Bone marrow aspirate smear: 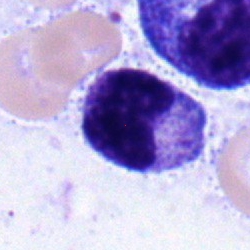 Q: Identify the cell.
A: Myelocyte.